Bone marrow aspirate smear:
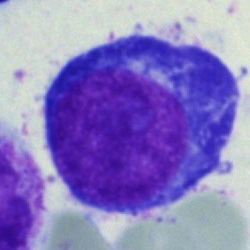

Morphology consistent with a pronormoblast.